May-Grünwald-Giemsa stain · bone marrow aspirate smear — 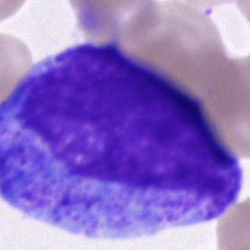

Morphological class — promyelocyte.